Bone marrow aspirate smear · May-Grünwald-Giemsa/Pappenheim stain · single-cell crop
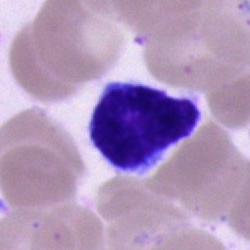

Specimen: bone marrow aspirate smear.
Morphological class: lymphocyte.
Lineage: lymphoid.